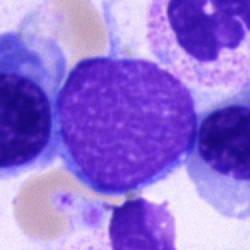Specimen: bone marrow aspirate smear.
Morphological class: blast.